Bone marrow smear
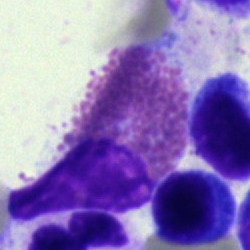 The cell shown is an eosinophil.